Bone marrow smear: 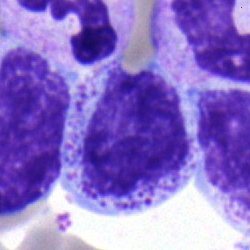Morphological class — myelocyte.